Bone marrow smear:
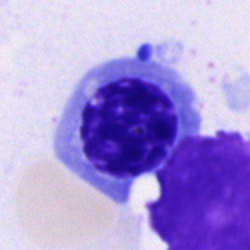

Showing a normoblast.